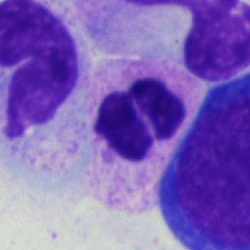 The morphological class is segmented neutrophil.